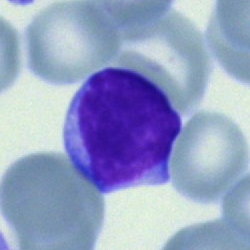

A lymphocyte on a bone marrow smear.